Bone marrow aspirate smear. Cell of interest centered in the field: 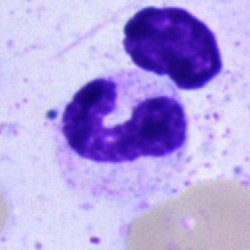
The cell shown is a neutrophil (segmented).